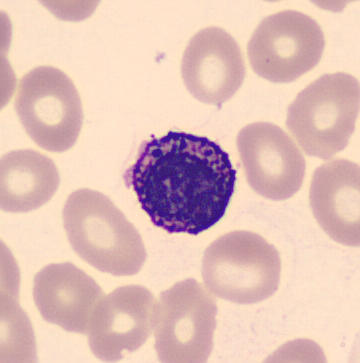

Single-cell crop from a peripheral blood smear: basophil.